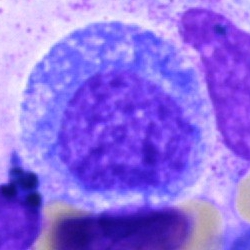
Cell at the center identified as a promyelocyte.